Bone marrow smear — 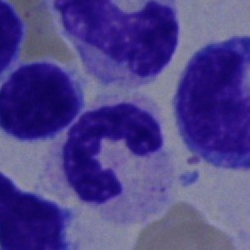

Morphology consistent with a polymorphonuclear neutrophil.